Bone marrow smear:
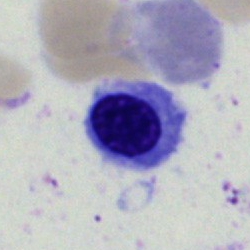The cell shown is a normoblast.